Bone marrow aspirate smear: 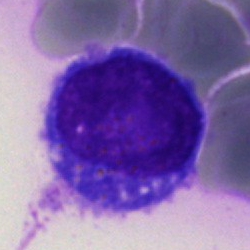

The cell shown is a blast.